Brightfield microscopy, 40× oil immersion. Bone marrow aspirate smear: 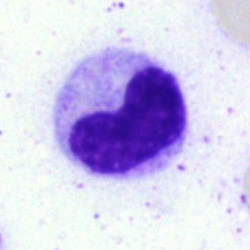{"cell_type": "band neutrophil"}